Bone marrow aspirate smear · single-cell crop:
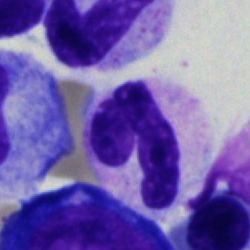The cell shown is a segmented neutrophil.